40× objective, oil immersion · bone marrow aspirate smear.
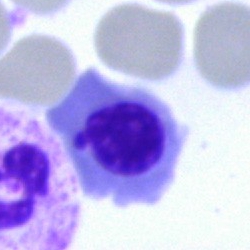Showing a nucleated red cell.